Bone marrow smear:
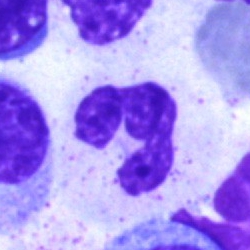
The cell shown is a segmented neutrophil.